Bone marrow aspirate smear: 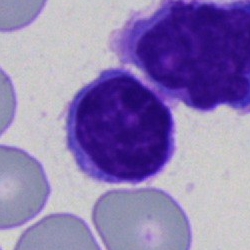

Impression → lymphocyte.